Bone marrow smear; 250 by 250 pixels
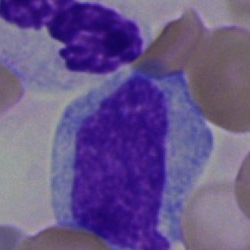

Q: What cell is this?
A: Progranulocyte.